Peripheral blood smear.
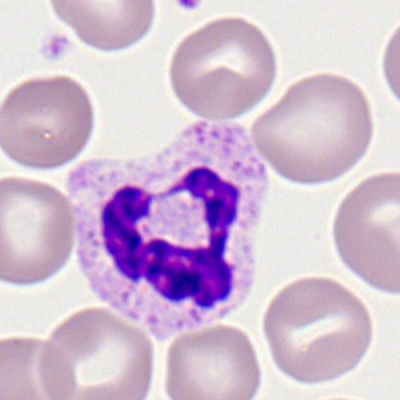
Q: What type of cell is this?
A: Neutrophil (segmented).